250 by 250 pixels · bone marrow aspirate smear.
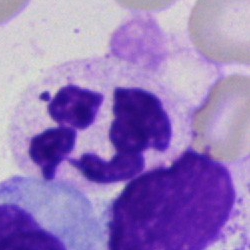Classification = polymorphonuclear neutrophil.